Bone marrow smear
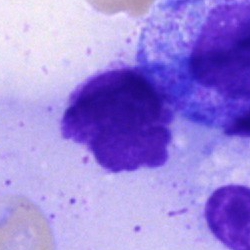

Morphology consistent with an artefact.